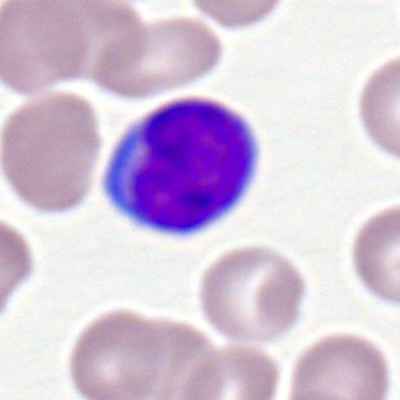
Cell type — typical lymphocyte.